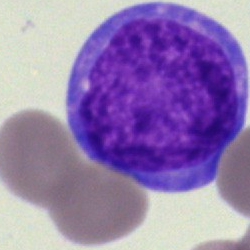 Impression — blast.